250×250 · MGG-stained · bone marrow smear: 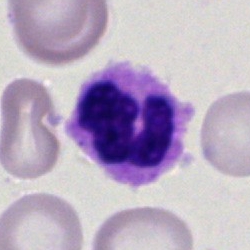The cell shown is a polymorphonuclear neutrophil.